Bone marrow smear — 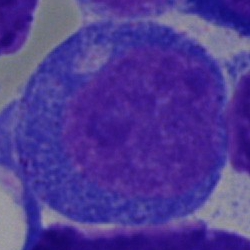

Impression → progranulocyte.